Bone marrow aspirate smear · May-Grünwald-Giemsa stain:
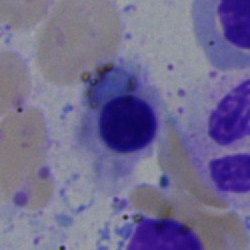

Showing a nucleated red blood cell.